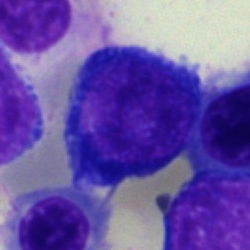 Morphology → pronormoblast.